Cropped around one cell. Bone marrow aspirate smear: 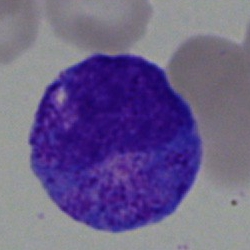

Morphological class — progranulocyte.